Bone marrow smear — 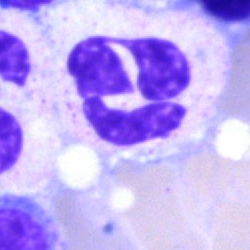

{"cell_type": "neutrophil (segmented)"}